Bone marrow smear — 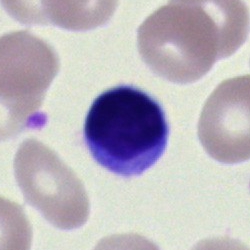 Cell type = lymphocyte.